Bone marrow aspirate smear; 250×250; 40× objective, oil immersion:
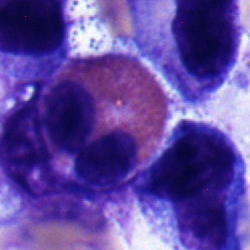
Cell type: eosinophilic granulocyte.